Bone marrow aspirate smear · 40× oil immersion.
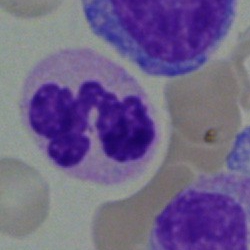 Impression → neutrophil (segmented).